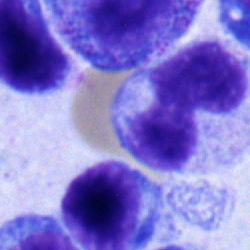

Q: What is shown here?
A: It is a myelocyte.